Peripheral blood film: 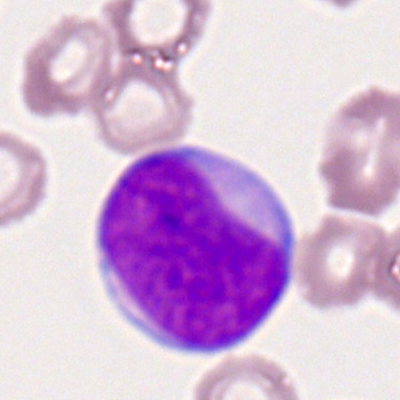
Morphology → myeloid blast.